Bone marrow aspirate smear
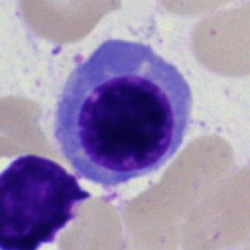Cell type = nucleated red blood cell.